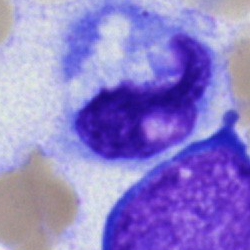

A monocyte on a bone marrow smear.